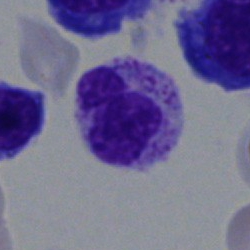
Cell at the center identified as a neutrophil (segmented).